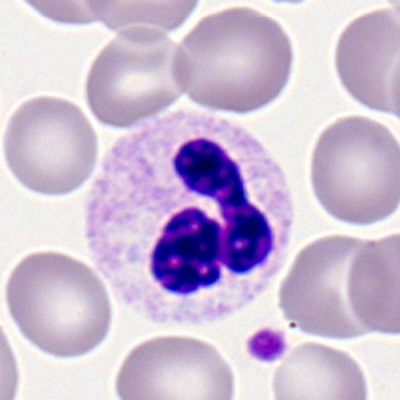

The cell is neutrophil (segmented).